Bone marrow aspirate smear
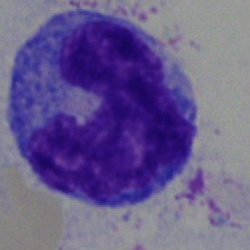 Cell: monocyte.